250×250 px; bone marrow aspirate smear — 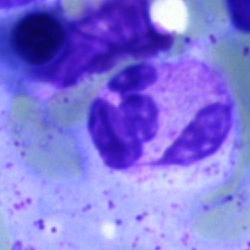

Showing a segmented neutrophil.